MGG-stained. Bone marrow smear
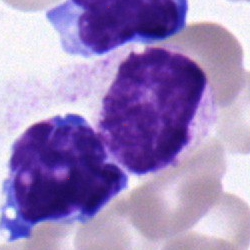 Showing a myelocyte.